Bone marrow aspirate smear — 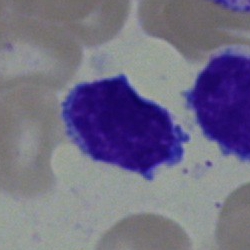
The cell type is lymphocyte.